Bone marrow smear — 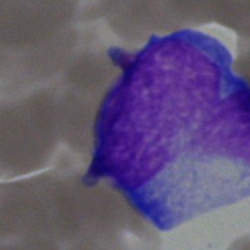

The cell type is blast.